May-Grünwald-Giemsa/Pappenheim stain. Cropped around one cell. Bone marrow aspirate smear.
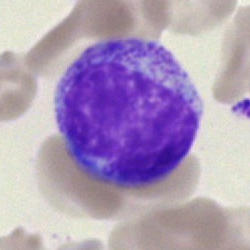
Morphology — myelocyte.